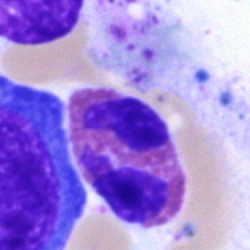

Bone marrow smear showing an eosinophil.